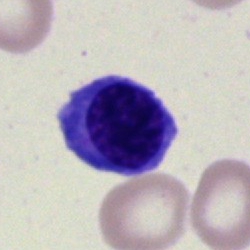 Q: What type of cell is this?
A: A nucleated red cell.